Peripheral blood smear; 100× oil immersion.
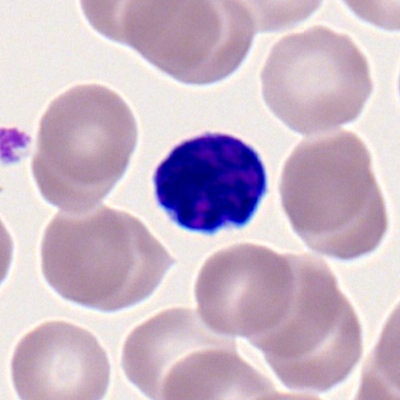Impression — lymphocyte.